Bone marrow smear · 250×250: 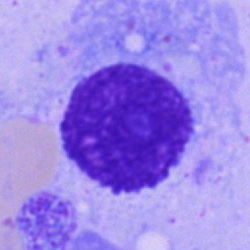 Impression → plasmacyte.